Peripheral blood film:
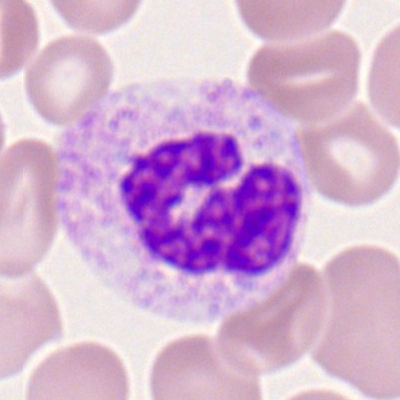
{"cell_type": "neutrophil (segmented)", "lineage": "myeloid"}